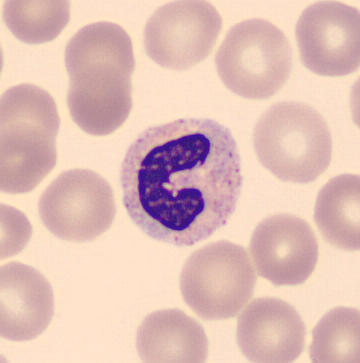
Single-cell crop from a peripheral blood smear: neutrophil (band).